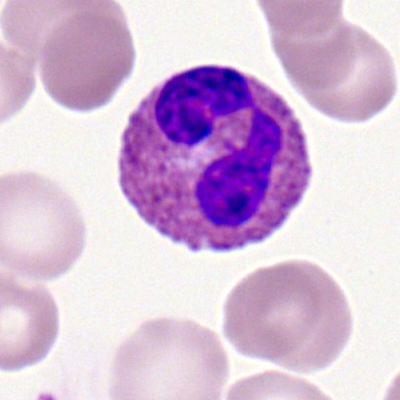
The cell type is eosinophil.